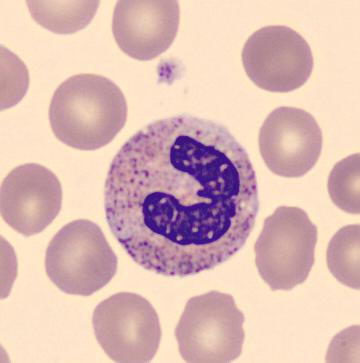
Imaged on a CellaVision DM96 analyser. May-Grünwald-Giemsa-stained.
Specimen: peripheral blood smear.
Cell type: band neutrophil.
Lineage: myeloid.